Peripheral blood smear; image size 400×400
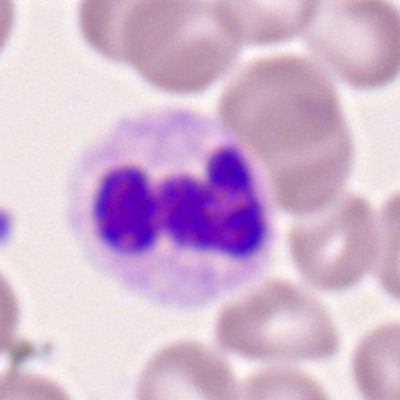
Morphology consistent with a neutrophil (segmented).